Bone marrow aspirate smear; 40× oil immersion: 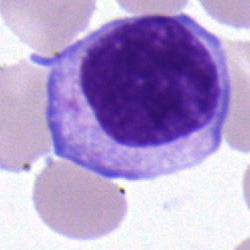Impression → lymphocyte.